Field centered on one cell · bone marrow aspirate smear — 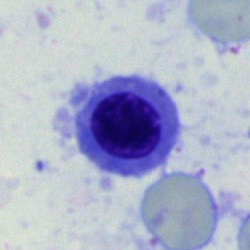 Impression → erythroblast.